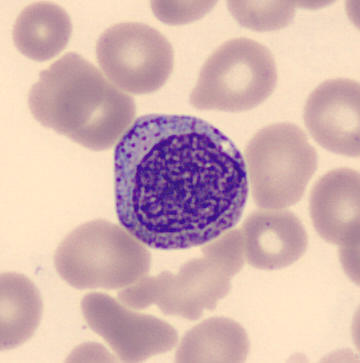Myelocyte.
Peripheral blood smear.